Bone marrow smear.
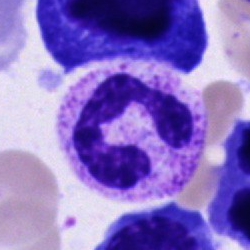
The cell type is neutrophil (segmented).